Bone marrow aspirate smear
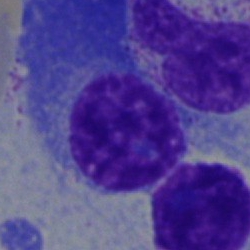
Cell type — plasma cell.